Bone marrow smear.
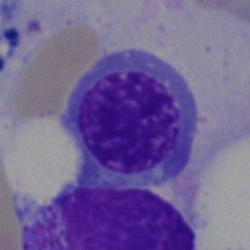 A nucleated red cell.